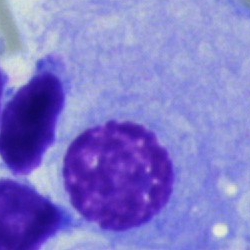 Morphology — plasma cell.